Bone marrow aspirate smear
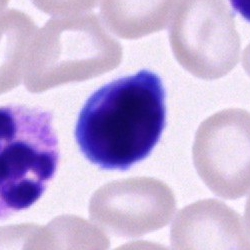The morphological class is lymphocyte.